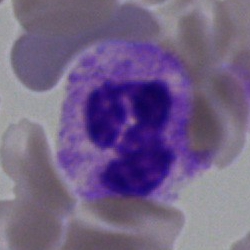

Cell type = neutrophil (segmented).